Bone marrow smear — 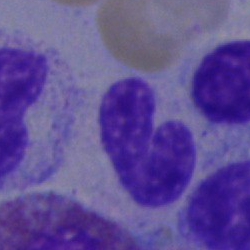

Showing a band-form neutrophil.